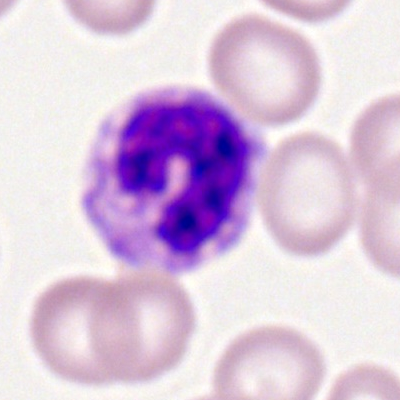Specimen: peripheral blood smear.
Cell type: band neutrophil.
Lineage: myeloid.